250×250; May-Grünwald-Giemsa stain; bone marrow aspirate smear — 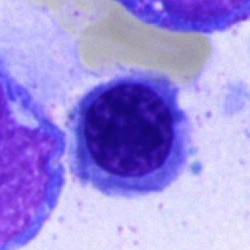 Q: What cell is this?
A: It is an erythroblast.